Bone marrow smear; brightfield microscopy, 40× oil immersion:
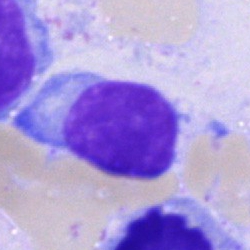

The morphological class is lymphocyte.